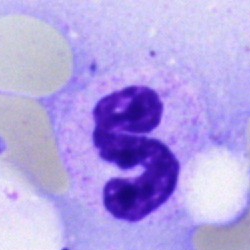Classification: neutrophil (segmented).